MGG-stained. Bone marrow aspirate smear — 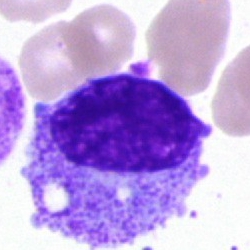The classification is progranulocyte.